Cell of interest centered in the field · image size 250×250 · bone marrow aspirate smear: 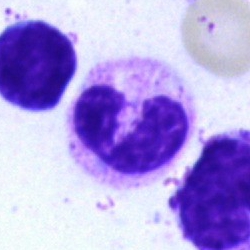 Morphology — neutrophil (segmented).